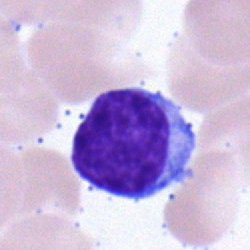 A lymphocyte on a bone marrow smear.